Bone marrow aspirate smear · image size 250×250:
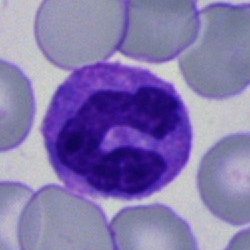
Cell type: band-form neutrophil.